Bone marrow aspirate smear
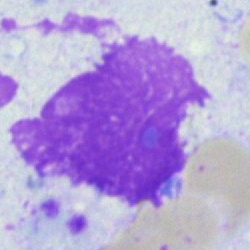
Cell = artifact.